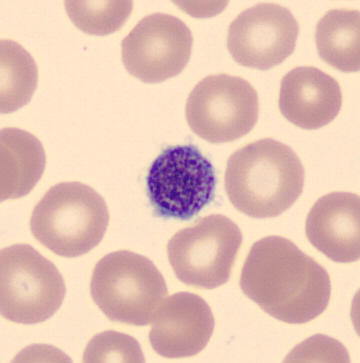
Acquisition: May Grünwald-Giemsa stain. Peripheral blood smear.

Morphology consistent with a platelet.